Bone marrow smear:
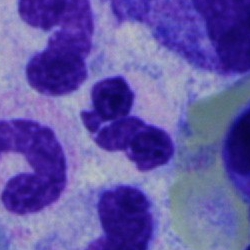Q: What is the morphological classification of this cell?
A: It is a neutrophil (segmented).